Bone marrow smear — 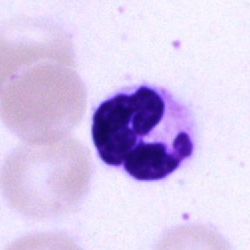 Cell at the center identified as a segmented neutrophil.